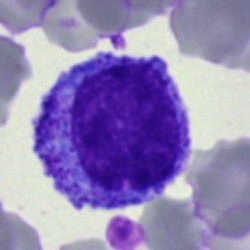 Cell — myelocyte.